Bone marrow aspirate smear — 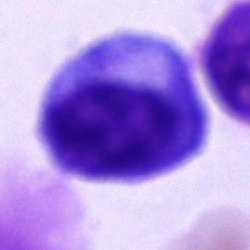
The cell type is unidentifiable cell.